Bone marrow aspirate smear — 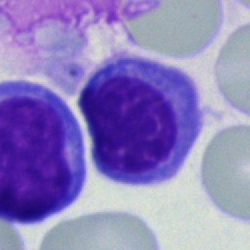

Q: What type of cell is this?
A: Nucleated red cell.